Bone marrow aspirate smear; single-cell crop — 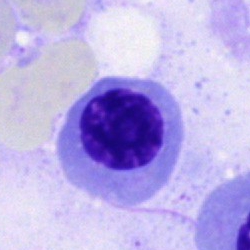{"cell_type": "nucleated red blood cell", "lineage": "erythroid"}